Bone marrow smear — 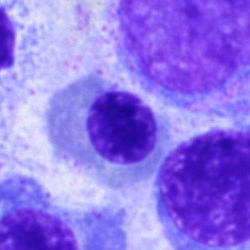Morphology consistent with a normoblast.